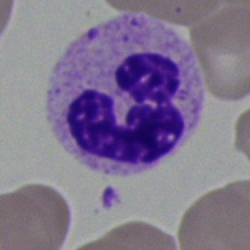

Q: What is the morphological classification of this cell?
A: It is a segmented neutrophil.